Bone marrow smear:
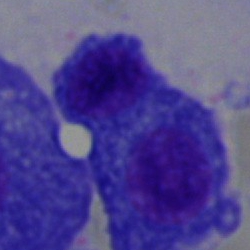
Morphology — plasma cell.